Bone marrow smear:
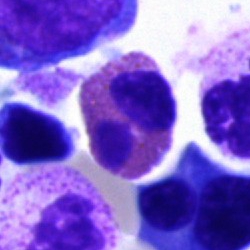Cell at the center identified as an eosinophilic granulocyte.